Bone marrow smear; field centered on one cell: 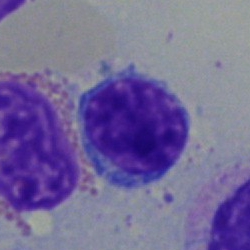

Cell type: lymphocyte.